250 by 250 pixels · May-Grünwald-Giemsa/Pappenheim stain · bone marrow smear: 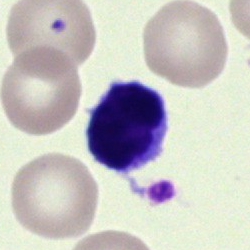
Cell — lymphocyte.